Bone marrow smear
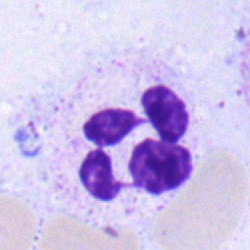Showing a neutrophil (segmented).